Bone marrow smear.
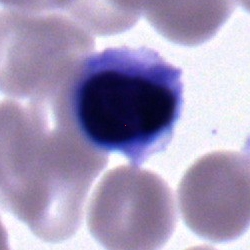Showing a nucleated red blood cell.